Bone marrow aspirate smear; image size 250×250 — 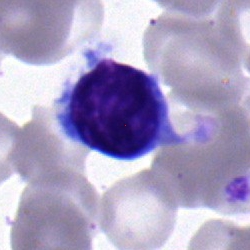Cell type — lymphocyte.